Bone marrow aspirate smear · May-Grünwald-Giemsa/Pappenheim stain · image size 250×250
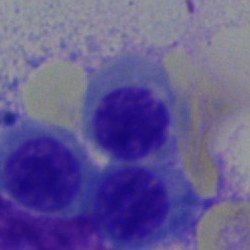
A nucleated red blood cell.